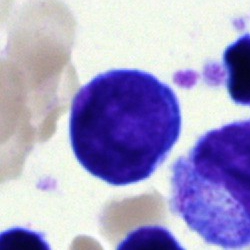
Cell = blast cell.